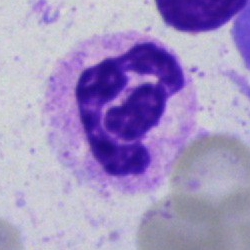 {"cell_type": "neutrophil (segmented)", "lineage": "myeloid"}